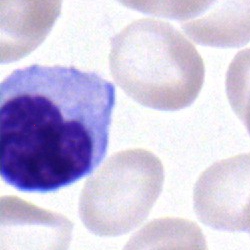
Specimen: bone marrow aspirate smear.
Cell: hairy cell.
Lineage: lymphoid.